Bone marrow smear.
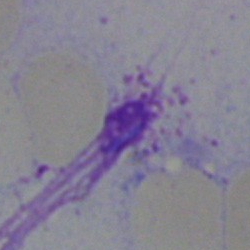 Cell type = artifact.